Peripheral blood film — 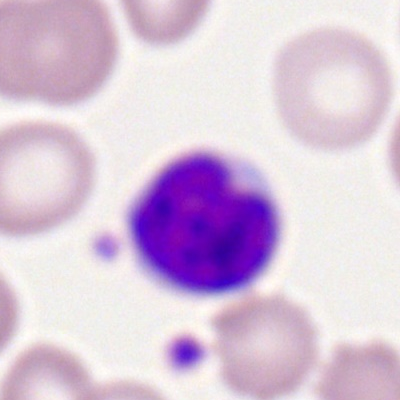
Q: What type of cell is this?
A: This is a lymphocyte.